Pappenheim-stained; single-cell crop; bone marrow smear
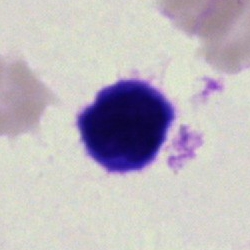 An artefact.